Bone marrow smear — 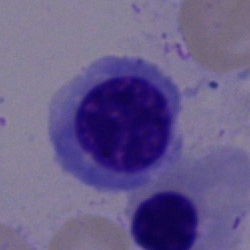

Nucleated red cell.